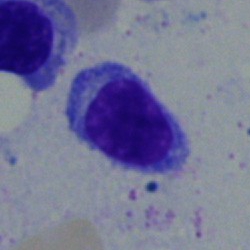

Cell at the center identified as a lymphocyte.